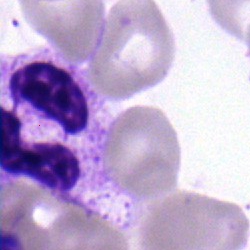Impression — segmented neutrophil.